Bone marrow aspirate smear: 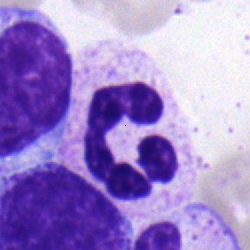Cell type — neutrophil (segmented).